Peripheral blood smear:
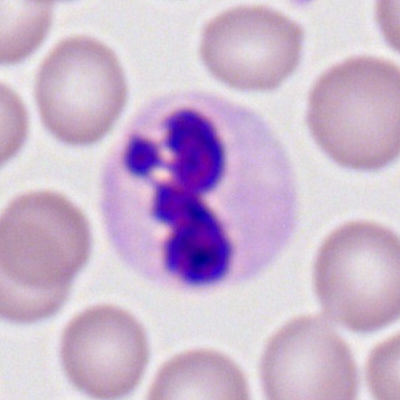Specimen: peripheral blood film.
Cell: neutrophil (segmented).